Automated cell imaging (CellaVision DM96). 360 by 363 pixels. Peripheral blood smear.
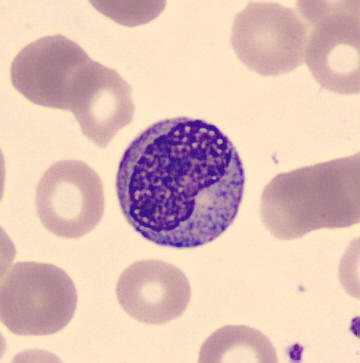 Cell = myelocyte.